Bone marrow aspirate smear: 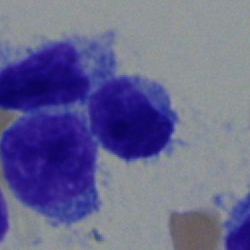Morphology → lymphocyte.